40× objective, oil immersion. Bone marrow aspirate smear. May-Grünwald-Giemsa stain.
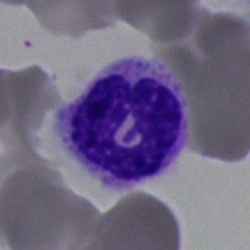
Morphological class — neutrophil (segmented).